Bone marrow aspirate smear — 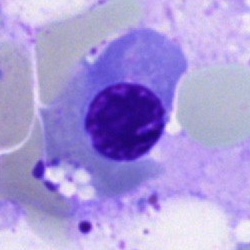Q: What type of cell is this?
A: This is a nucleated red cell.